Peripheral blood smear.
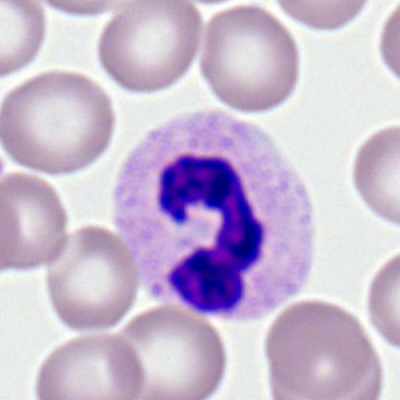

Morphological class — neutrophil (segmented).